Brightfield, 40× oil-immersion objective. Bone marrow aspirate smear — 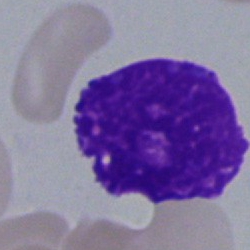Specimen: bone marrow aspirate smear.
Cell: artefact.